Bone marrow aspirate smear: 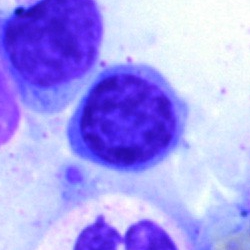Q: What cell is this?
A: It is a lymphocyte.